Bone marrow aspirate smear; field centered on one cell; image size 250×250 — 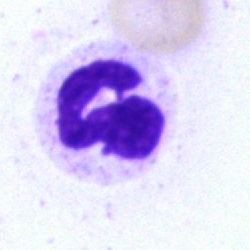

Showing a polymorphonuclear neutrophil.